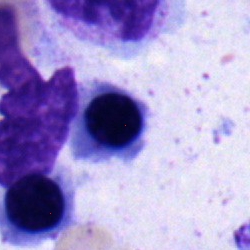

Bone marrow smear showing a nucleated red blood cell.